40× objective, oil immersion; bone marrow smear
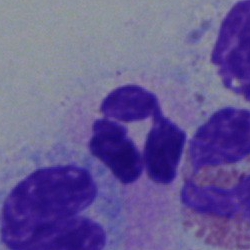
Polymorphonuclear neutrophil.